Bone marrow aspirate smear. 40× objective, oil immersion
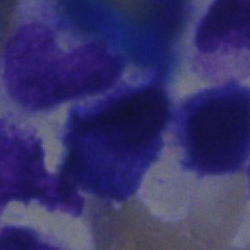 Specimen: bone marrow aspirate smear.
Cell type: artifact.